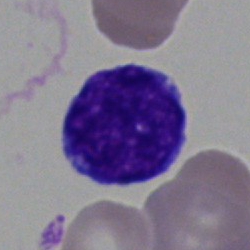
Morphological class — blast.